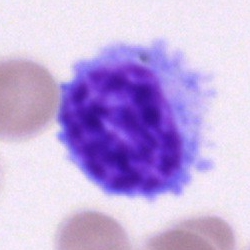 Specimen: bone marrow smear.
Morphological class: blast cell.